Bone marrow aspirate smear:
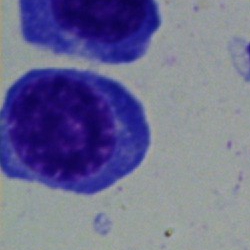

Q: What cell is this?
A: Normoblast.